MGG-stained · 40× objective, oil immersion · bone marrow aspirate smear: 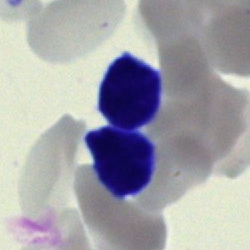

The cell shown is a lymphocyte.